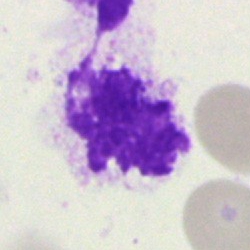
Q: What is shown here?
A: This is an artefact.